Bone marrow smear:
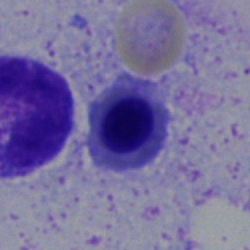 Morphology — nucleated red cell.